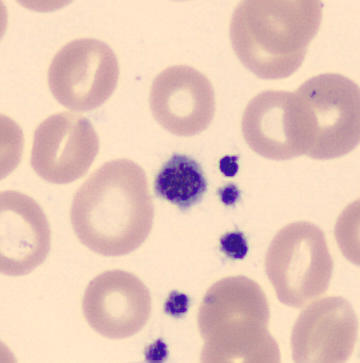
A platelet.
Image: Peripheral blood smear; CellaVision DM96.